May-Grünwald-Giemsa stain. Bone marrow aspirate smear — 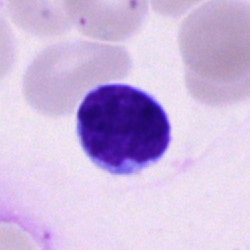Specimen: bone marrow aspirate smear.
Cell: lymphocyte.
Lineage: lymphoid.